Bone marrow aspirate smear
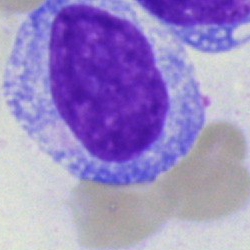
Specimen: bone marrow smear.
Morphological class: promyelocyte.
Lineage: myeloid.